Bone marrow aspirate smear · Pappenheim-stained:
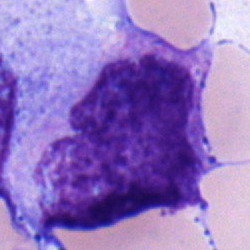
Morphology — blast.